Bone marrow aspirate smear; 250×250 px:
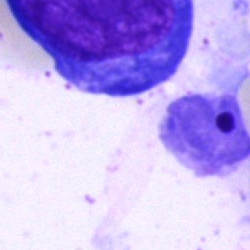

Cell type — artifact.